Bone marrow smear: 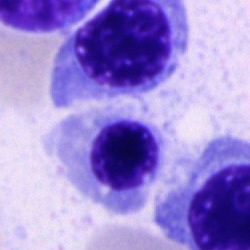
Specimen: bone marrow aspirate smear.
Cell type: nucleated red blood cell.
Lineage: erythroid.